Single-cell crop · bone marrow aspirate smear.
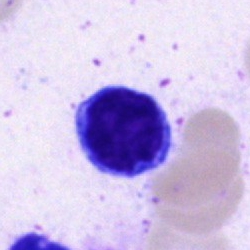

Specimen: bone marrow aspirate smear.
Classification: lymphocyte.